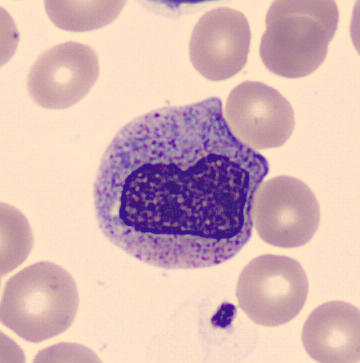 Preparation: Peripheral blood film.

Morphology consistent with a metamyelocyte.